40× oil immersion. Bone marrow smear — 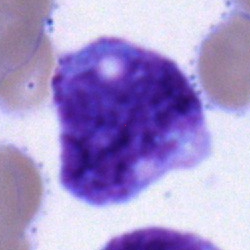Impression → monocyte.